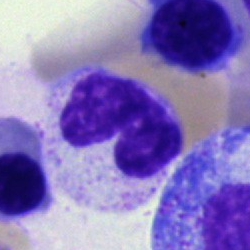
Morphological class: polymorphonuclear neutrophil.